250 by 250 pixels · bone marrow aspirate smear — 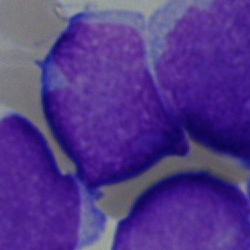 Blast cell.